Bone marrow aspirate smear; 250×250: 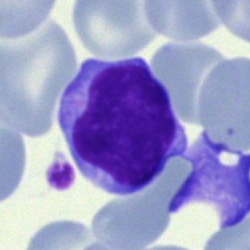Lymphocyte.